Bone marrow aspirate smear:
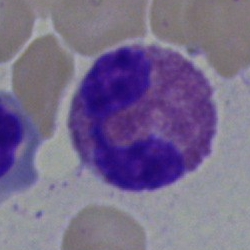

Impression — eosinophil.